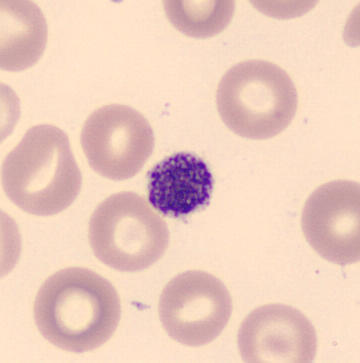
Image: Peripheral blood smear.
Morphology consistent with a thrombocyte.